Bone marrow smear:
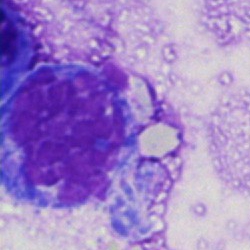

This is an artefact.